Cropped around one cell; bone marrow smear
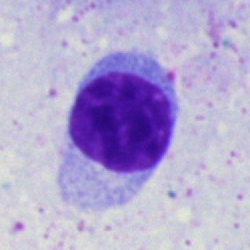Morphological class = lymphocyte.